Field centered on one cell. Pappenheim-stained. Bone marrow smear
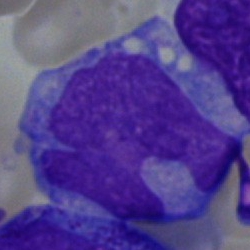
Morphological class: monocyte.